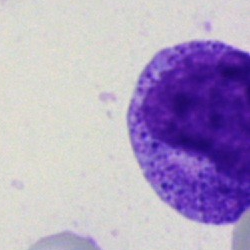 Cell at the center identified as a metamyelocyte.